Peripheral blood smear — 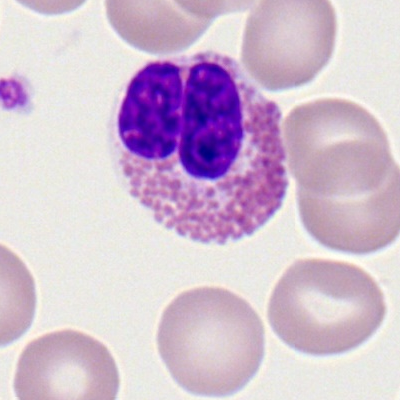Specimen: peripheral blood smear.
Morphological class: eosinophilic granulocyte.
Lineage: myeloid.